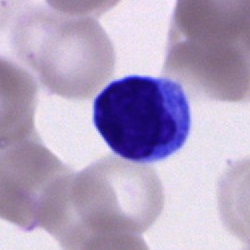{"cell_type": "lymphocyte"}